Bone marrow smear · brightfield microscopy, 40× oil immersion · cell of interest centered in the field.
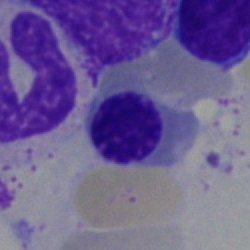
Morphology → nucleated red cell.